Bone marrow smear · single-cell crop.
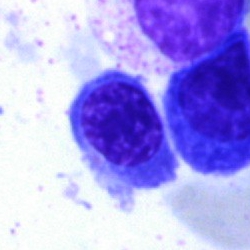 Q: What is the morphological classification of this cell?
A: Nucleated red blood cell.